250×250 px. Brightfield, 40× oil-immersion objective. Bone marrow aspirate smear
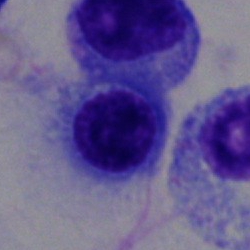Impression — nucleated red cell.